Bone marrow aspirate smear
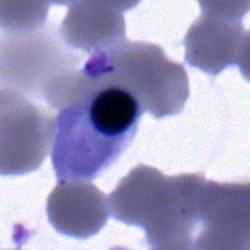

Q: What is the morphological classification of this cell?
A: A nucleated red blood cell.